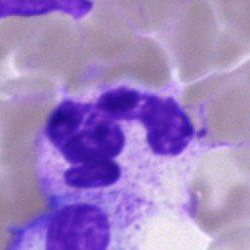Q: Which cell type is shown here?
A: This is a segmented neutrophil.